Bone marrow aspirate smear:
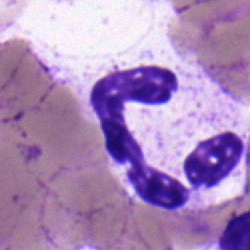 The classification is segmented neutrophil.